Bone marrow aspirate smear · MGG-stained
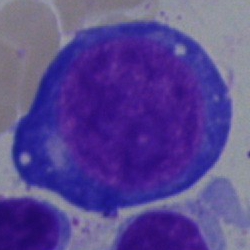
The cell shown is a pronormoblast.